Peripheral blood smear · M8 digital microscope (Precipoint), 100× oil immersion · Romanowsky-type stain:
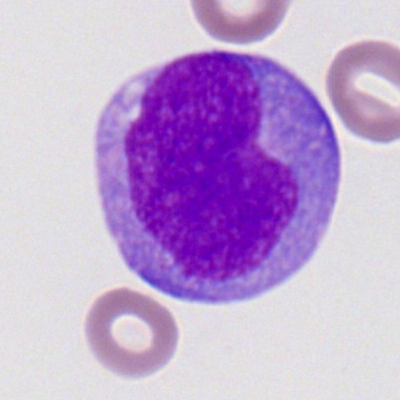 Q: What cell is this?
A: Myeloblast.